May-Grünwald-Giemsa/Pappenheim stain · bone marrow aspirate smear:
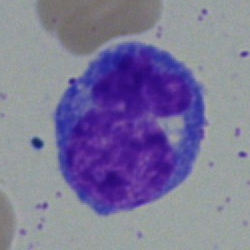

A blast.